May-Grünwald-Giemsa stain · 250 by 250 pixels · bone marrow smear: 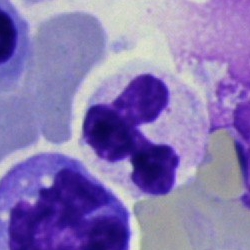 Cell type — segmented neutrophil.